Bone marrow smear. Cropped around one cell.
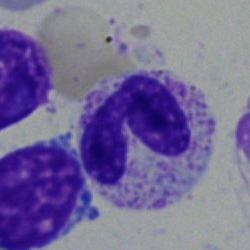

Q: Identify the cell.
A: Segmented neutrophil.